250×250 px; cell of interest centered in the field; bone marrow aspirate smear
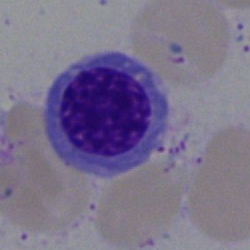

Q: What is the morphological classification of this cell?
A: Nucleated red blood cell.